250×250; bone marrow aspirate smear; cell of interest centered in the field
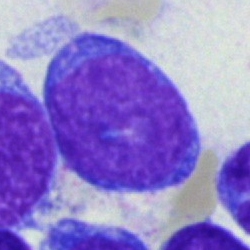Q: Identify the cell.
A: It is a blast.